Bone marrow smear; 40× oil immersion: 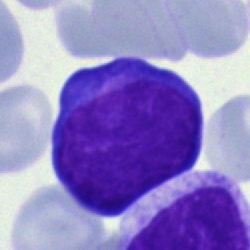
Showing a blast.